Bone marrow smear — 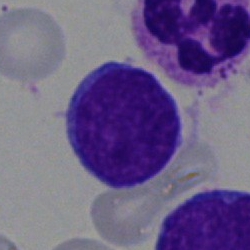 Classification: blast cell.